Bone marrow smear
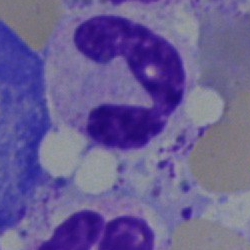 This is a segmented neutrophil.